Bone marrow aspirate smear — 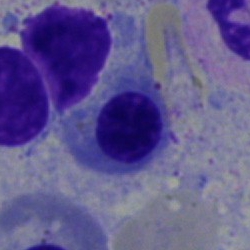

Morphology consistent with an erythroblast.